250×250. Bone marrow aspirate smear: 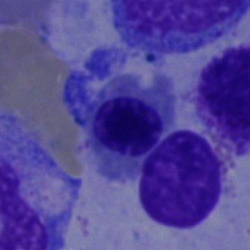
A band neutrophil.